Bone marrow smear: 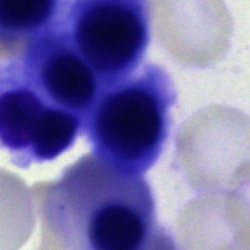 This is an erythroblast.